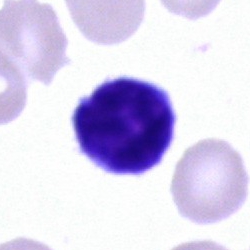
Morphological class: lymphocyte.